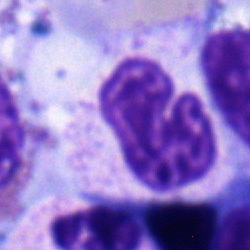Q: Which cell type is shown here?
A: Band neutrophil.